Bone marrow smear:
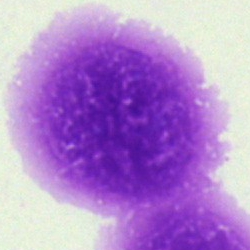Impression — artifact.